May-Grünwald-Giemsa stain. Brightfield microscopy, 40× oil immersion. Bone marrow smear:
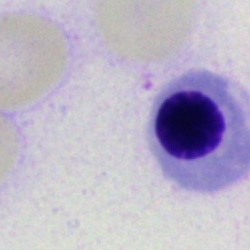

Q: Which cell type is shown here?
A: An erythroblast.